Bone marrow aspirate smear.
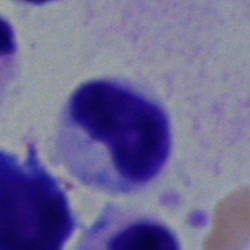
Q: What is shown here?
A: A metamyelocyte.